Peripheral blood smear; 100× oil immersion, 14.14 px/µm
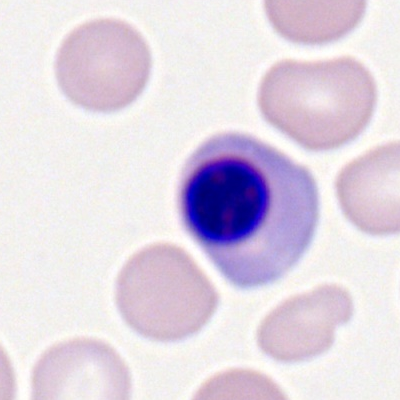
Classification: nucleated red blood cell.